Bone marrow smear
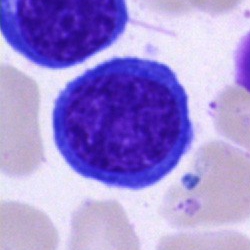 Morphological class: nucleated red cell.